Bone marrow smear: 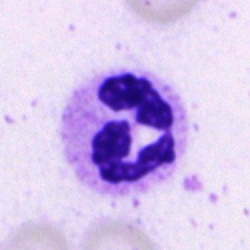 Cell at the center identified as a segmented neutrophil.